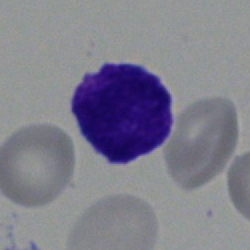Cell: lymphocyte.